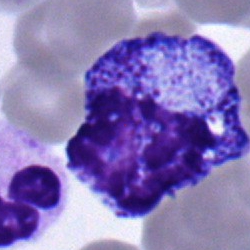
The cell shown is a progranulocyte.